Bone marrow smear · cell of interest centered in the field
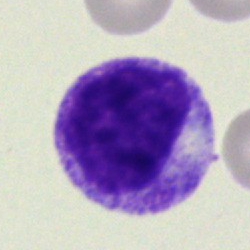
The classification is myelocyte.